Bone marrow aspirate smear
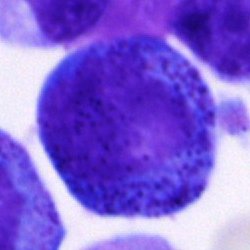
Morphology consistent with a progranulocyte.